Cell of interest centered in the field · May-Grünwald-Giemsa stain · bone marrow aspirate smear:
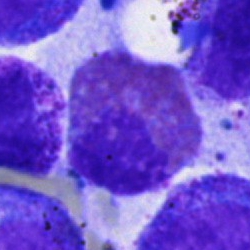Cell — eosinophil.